Bone marrow smear · 250×250 px · Pappenheim-stained.
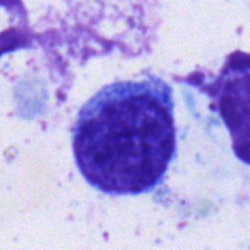{"cell_type": "lymphocyte"}